Cropped around one cell · bone marrow smear: 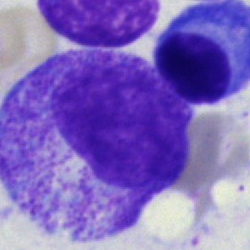

Q: What type of cell is this?
A: It is a myelocyte.